Peripheral blood film · Romanowsky stain · brightfield, 100× oil-immersion objective
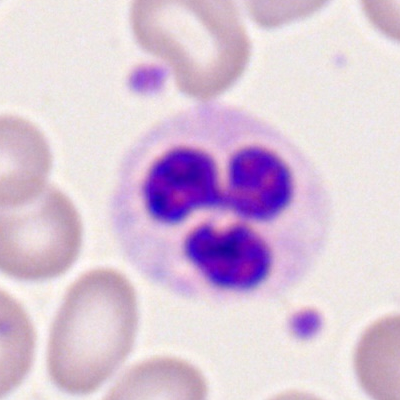This is a polymorphonuclear neutrophil.